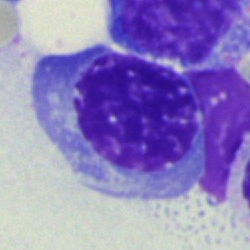The classification is nucleated red cell.